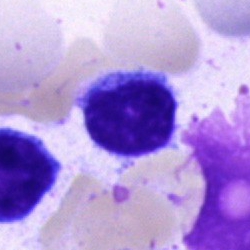

Morphology — lymphocyte.